Field centered on one cell; bone marrow aspirate smear — 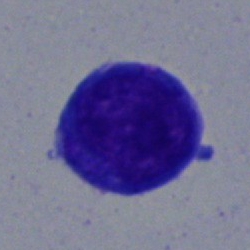

Q: Identify the cell.
A: Blast.